Bone marrow smear:
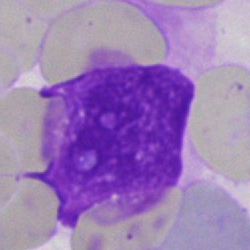

{"cell_type": "artifact"}